May-Grünwald-Giemsa/Pappenheim stain; bone marrow aspirate smear: 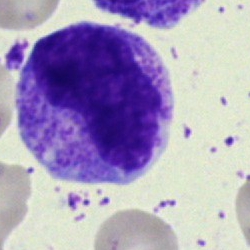 Metamyelocyte.